Cropped around one cell. Bone marrow smear.
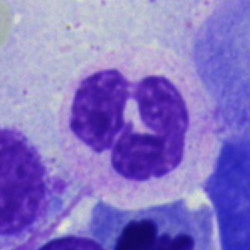 Morphology — polymorphonuclear neutrophil.